Bone marrow smear: 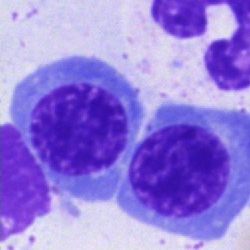This is a nucleated red blood cell.